250×250 px; bone marrow aspirate smear:
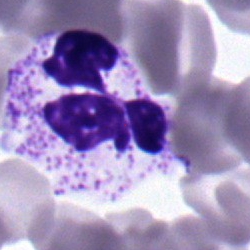 The cell shown is a neutrophil (segmented).